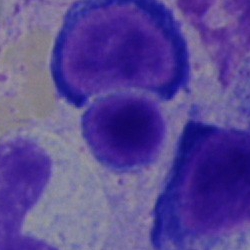

Impression → lymphocyte.